Bone marrow aspirate smear. Image size 250×250:
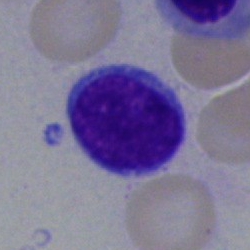

Lymphocyte.